May-Grünwald-Giemsa stain · bone marrow aspirate smear · 250×250 px
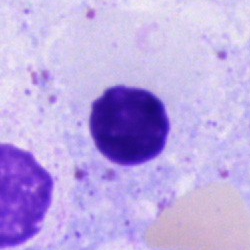Morphology consistent with an artefact.